250×250 px. Bone marrow aspirate smear — 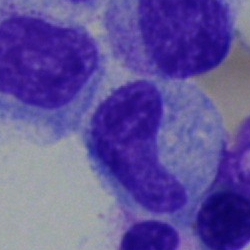

Morphology — neutrophil (band).